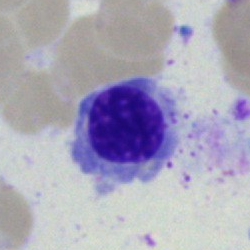
Q: Identify the cell.
A: A normoblast.